Bone marrow smear; 250×250; May-Grünwald-Giemsa/Pappenheim stain.
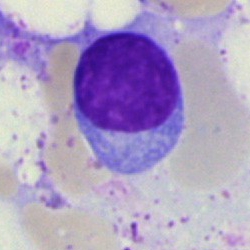 Q: What cell is this?
A: It is a polymorphonuclear neutrophil.